Bone marrow smear: 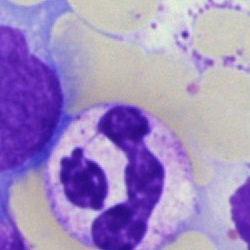
Classification — polymorphonuclear neutrophil.